250×250; bone marrow aspirate smear: 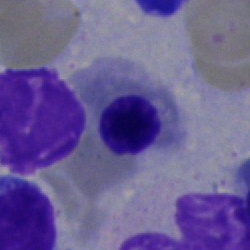Morphological class — nucleated red blood cell.